Brightfield, 40× oil-immersion objective. Bone marrow aspirate smear. 250 by 250 pixels
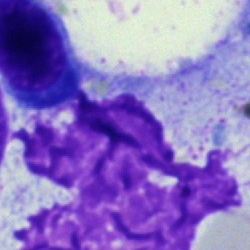
{"cell_type": "artifact"}